May-Grünwald-Giemsa/Pappenheim stain. Bone marrow aspirate smear:
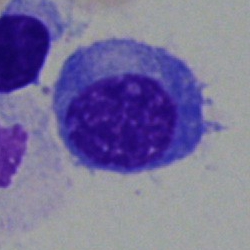
Morphology → plasmacyte.